Bone marrow smear. Single-cell crop.
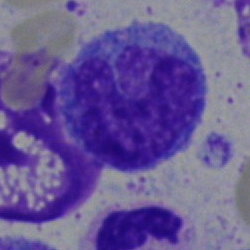
Classification — monocyte.